100× oil immersion; peripheral blood film
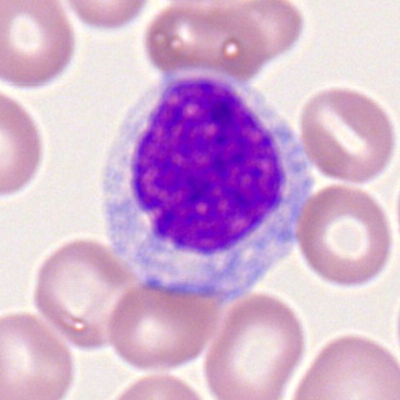Q: What is shown here?
A: This is a monocyte.